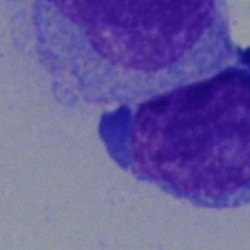Specimen: bone marrow aspirate smear.
Classification: artefact.